Image size 250×250. May-Grünwald-Giemsa/Pappenheim stain. Bone marrow smear.
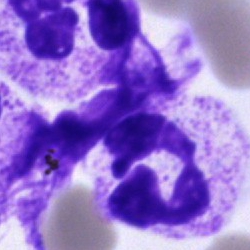

The cell shown is a polymorphonuclear neutrophil.